Peripheral blood film: 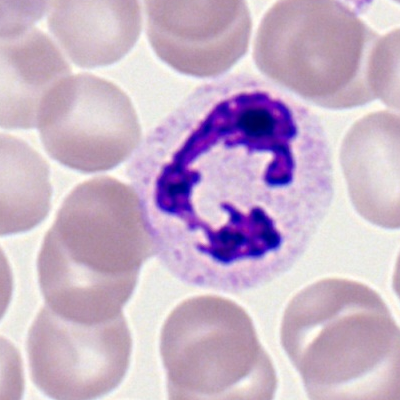

Cell type — neutrophil (segmented).